100× objective, oil immersion. Peripheral blood film — 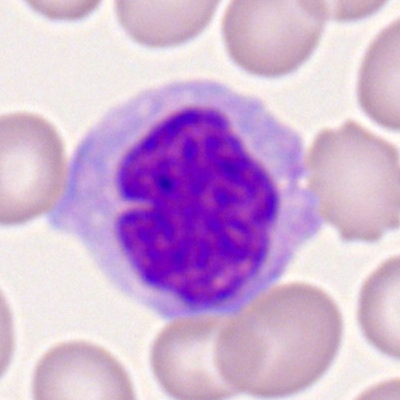 Morphology — monocyte.